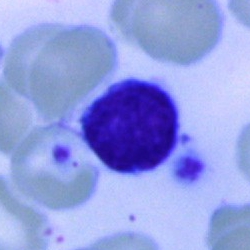 Q: Identify the cell.
A: This is a lymphocyte.